Bone marrow smear
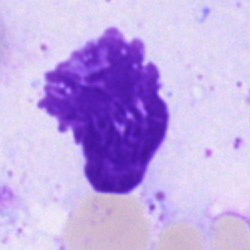
Unidentifiable cell.